Cell of interest centered in the field. Brightfield microscopy, 40× oil immersion. Bone marrow aspirate smear
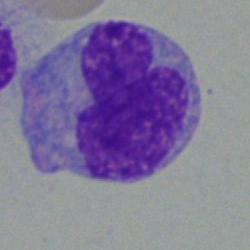
Morphology consistent with a monocyte.